Peripheral blood film — 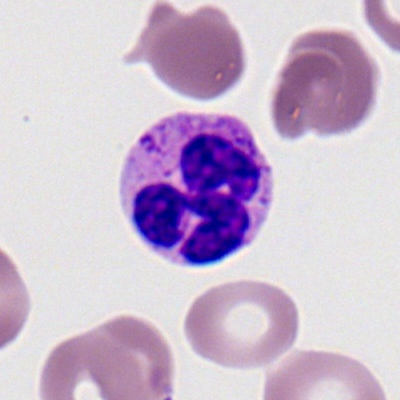Morphological class: polymorphonuclear neutrophil.